250 by 250 pixels · bone marrow smear: 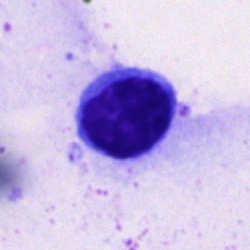The cell is lymphocyte.